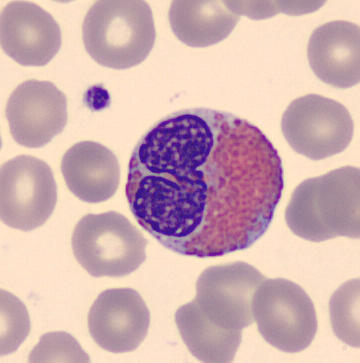
The cell shown is an eosinophilic granulocyte.